Bone marrow aspirate smear. 250×250. May-Grünwald-Giemsa/Pappenheim stain — 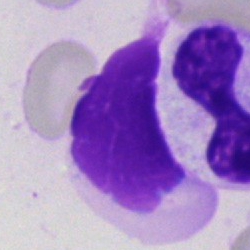 Impression — artefact.